Bone marrow smear.
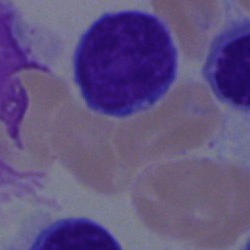

Cell: lymphocyte.